Bone marrow aspirate smear. May-Grünwald-Giemsa stain
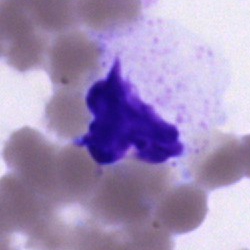 This is an artefact.